Bone marrow aspirate smear; 250×250 px; brightfield microscopy, 40× oil immersion: 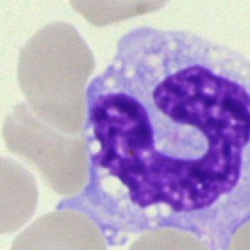

Classification = monocyte.